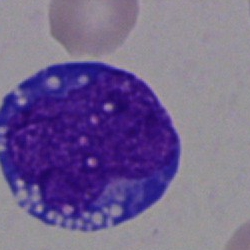 The morphological class is blast cell.